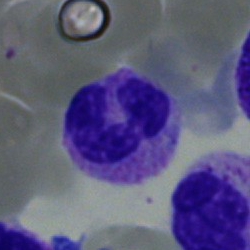
Morphological class: segmented neutrophil.